Bone marrow smear · cell of interest centered in the field:
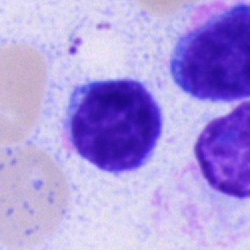

Specimen: bone marrow aspirate smear.
Cell: lymphocyte.
Lineage: lymphoid.